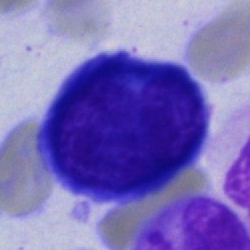 Q: What type of cell is this?
A: A proerythroblast.